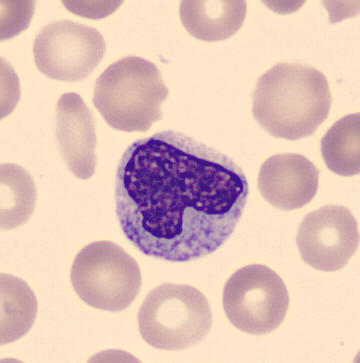 Image: Peripheral blood smear; CellaVision DM96; MGG stain. Cell at the center identified as a metamyelocyte.